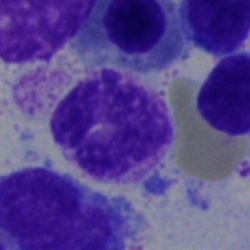
Impression — segmented neutrophil.